Bone marrow aspirate smear · 250×250: 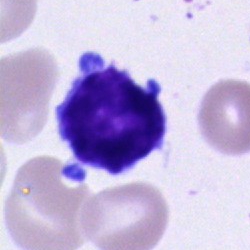

Classification — lymphocyte.